Peripheral blood film: 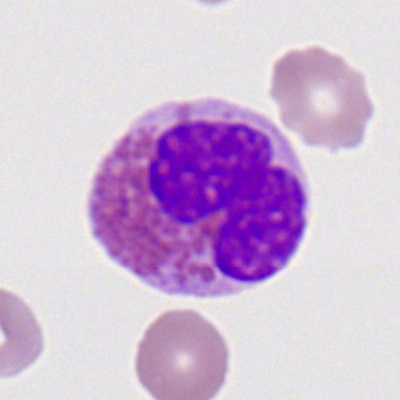
Eosinophilic granulocyte.